400×400 · peripheral blood smear · single-cell crop.
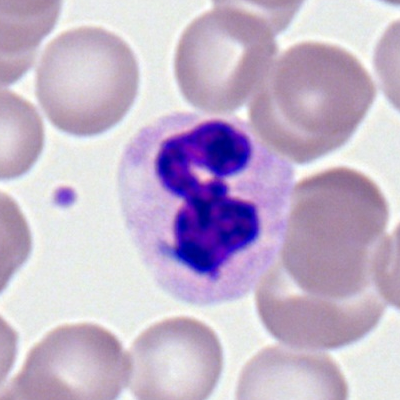

Segmented neutrophil.